Bone marrow smear:
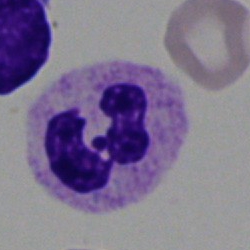
A segmented neutrophil.